Bone marrow smear
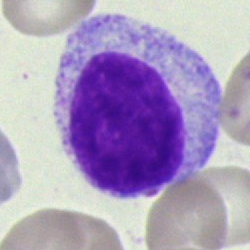
Q: Which cell type is shown here?
A: This is a myelocyte.